Bone marrow aspirate smear. May-Grünwald-Giemsa/Pappenheim stain
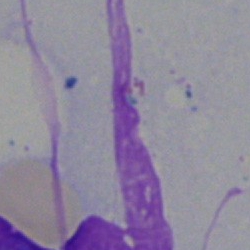
Artefact.